Automated cell imaging (CellaVision DM96). Peripheral blood film. Single-cell crop.
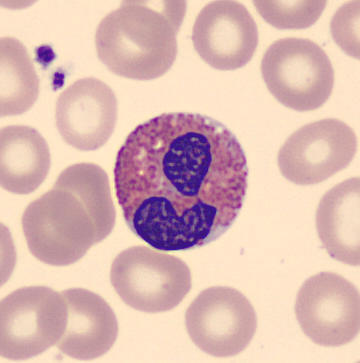
Showing an eosinophil.